Bone marrow aspirate smear:
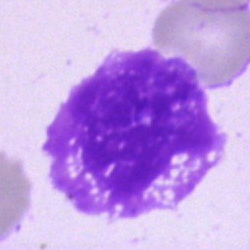
Specimen: bone marrow smear.
Cell: artifact.